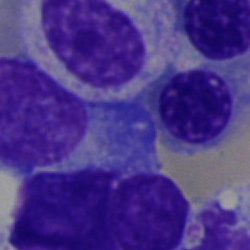
A normoblast.